Single-cell crop. Bone marrow smear — 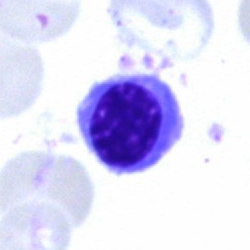
Classification: normoblast.